Bone marrow smear.
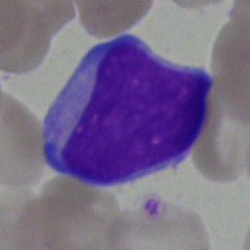The cell shown is a blast.